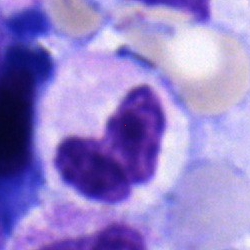
Impression → band-form neutrophil.